Single-cell crop. Bone marrow smear: 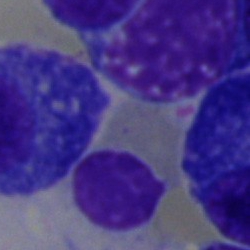
Morphology consistent with a plasma cell.